Bone marrow smear · 250×250 · 40× oil immersion:
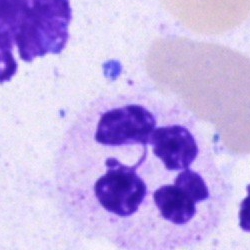
The cell shown is a segmented neutrophil.